Bone marrow smear
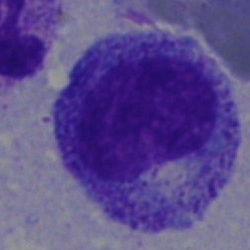 Morphology — promyelocyte.